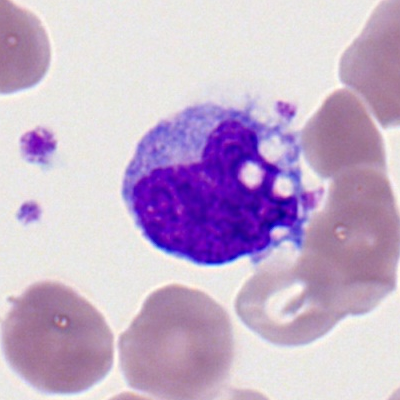 Morphological class = monocyte.